Bone marrow smear.
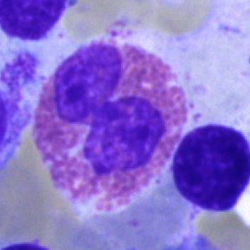
Cell type = eosinophilic granulocyte.